Bone marrow aspirate smear; 40× oil immersion; 250 by 250 pixels
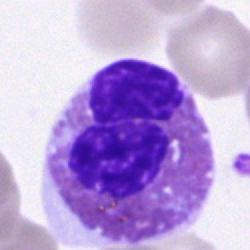 Showing an eosinophil.